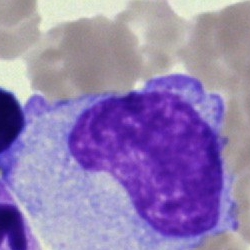Classification: promyelocyte.